May-Grünwald-Giemsa/Pappenheim stain · single-cell crop · bone marrow aspirate smear
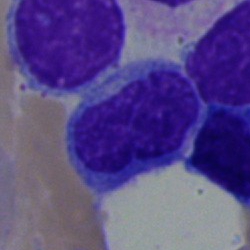The classification is lymphocyte.